Bone marrow aspirate smear; brightfield, 40× oil-immersion objective: 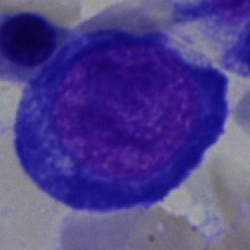
{"cell_type": "pronormoblast", "lineage": "erythroid"}